Bone marrow smear — 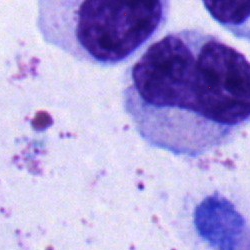Showing a metamyelocyte.